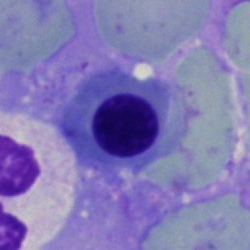
The cell is nucleated red blood cell.